Bone marrow aspirate smear: 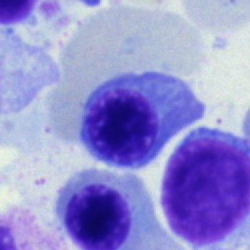 Q: Which cell type is shown here?
A: Erythroblast.